Bone marrow aspirate smear:
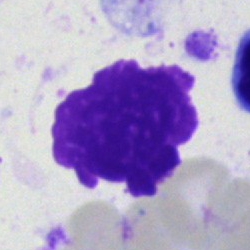 Artifact.